Bone marrow aspirate smear.
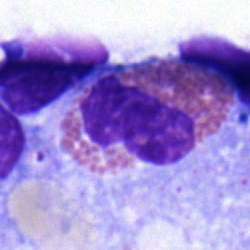
{"cell_type": "eosinophil"}